Bone marrow smear
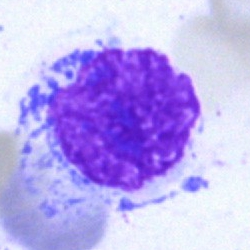Morphology → artifact.